40× objective, oil immersion; bone marrow aspirate smear; Pappenheim-stained
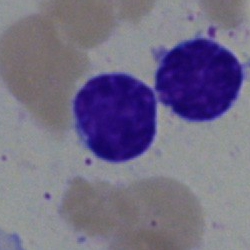
Q: What is the morphological classification of this cell?
A: A lymphocyte.